100× oil immersion, 14.14 px/µm · peripheral blood smear.
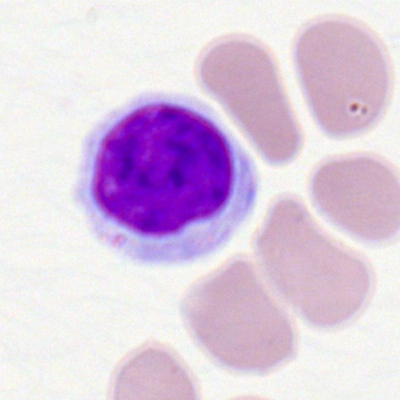 The classification is typical lymphocyte.